Bone marrow aspirate smear:
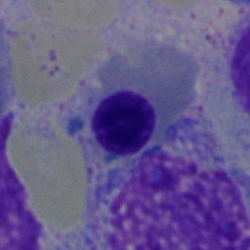 Specimen: bone marrow smear.
Cell type: nucleated red cell.
Lineage: erythroid.